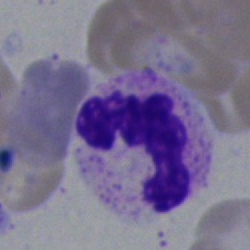

Bone marrow smear showing a polymorphonuclear neutrophil.